Image size 250×250 · bone marrow aspirate smear · single-cell crop
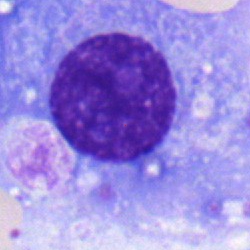
The cell type is plasmacyte.